100× objective, oil immersion. Peripheral blood film. 400×400 px.
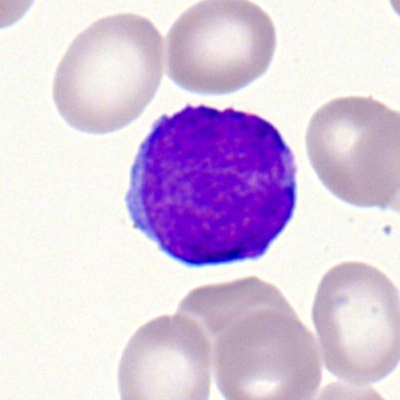Morphology consistent with a myeloid blast.